Bone marrow aspirate smear — 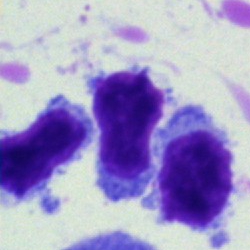 A lymphocyte.